Peripheral blood smear; 100× objective, oil immersion
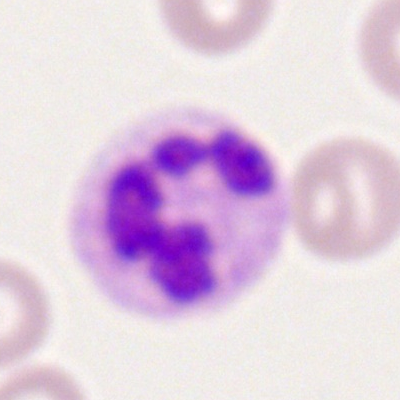 This is a segmented neutrophil.